Bone marrow aspirate smear: 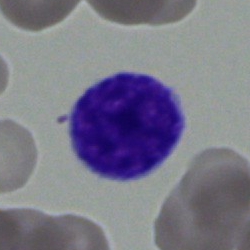 A lymphocyte.